Bone marrow aspirate smear
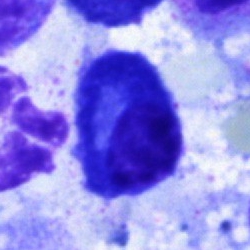 Impression → plasmacyte.